Bone marrow aspirate smear — 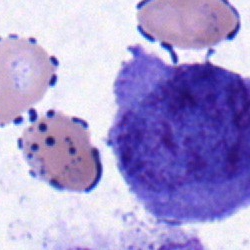 Morphology — blast.